Field centered on one cell; bone marrow smear.
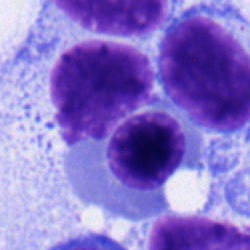
Q: What is the morphological classification of this cell?
A: A lymphocyte.